Bone marrow smear · 250 by 250 pixels
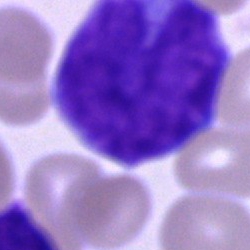

{"cell_type": "blast"}